Bone marrow aspirate smear. Cropped around one cell. Brightfield, 40× oil-immersion objective:
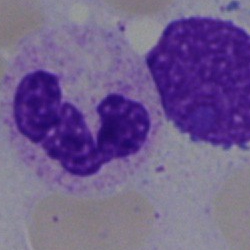 {"cell_type": "segmented neutrophil", "lineage": "myeloid"}